Bone marrow aspirate smear: 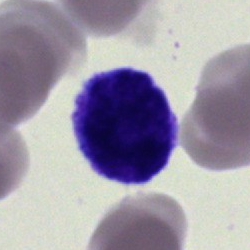 Specimen: bone marrow smear.
Cell type: lymphocyte.